May-Grünwald-Giemsa stain. Bone marrow smear. Cropped around one cell
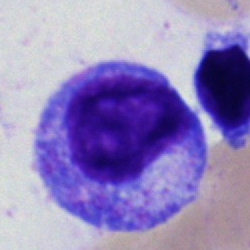
This is a myelocyte.